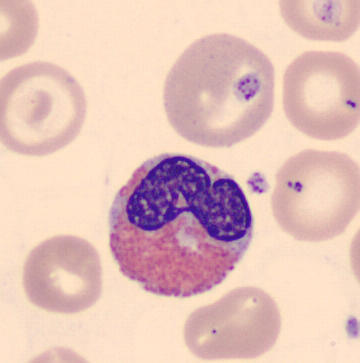

Q: What is this?
A: Eosinophil.